Peripheral blood film.
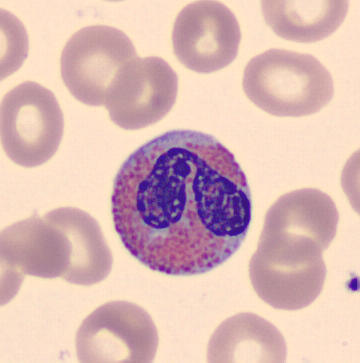
Cell: eosinophilic granulocyte.